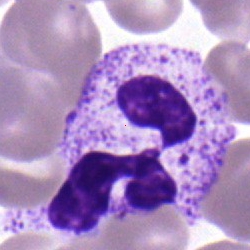 The cell shown is a polymorphonuclear neutrophil.